Peripheral blood smear · cell of interest centered in the field · Romanowsky-type stain.
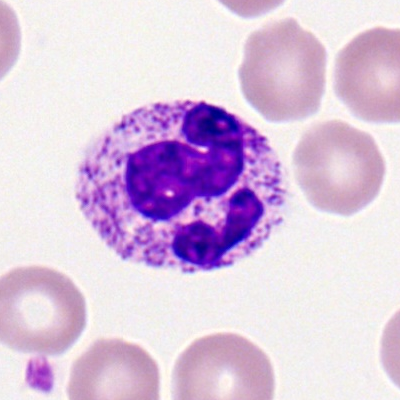

Classification = segmented neutrophil.